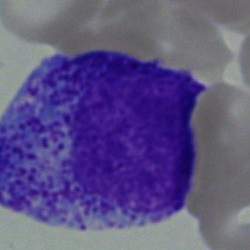

Specimen: bone marrow aspirate smear.
Morphological class: promyelocyte.